250 by 250 pixels; cropped around one cell; bone marrow aspirate smear: 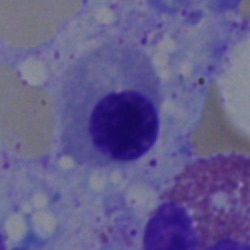 The cell shown is a normoblast.